Bone marrow smear — 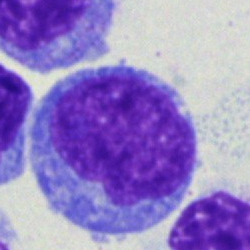Cell at the center identified as a blast.